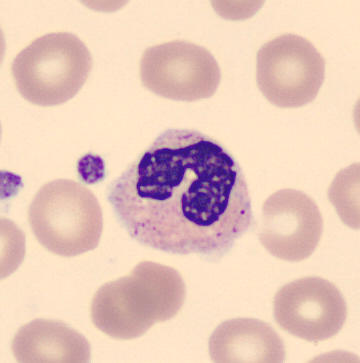Q: Identify the cell.
A: It is a stab cell. Peripheral blood smear.